Bone marrow smear. Cell of interest centered in the field:
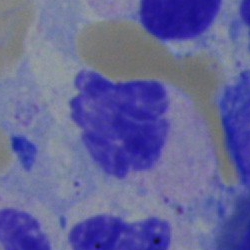This is a polymorphonuclear neutrophil.